250 by 250 pixels. Cell of interest centered in the field. Bone marrow aspirate smear:
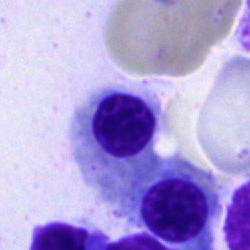The morphological class is erythroblast.